Cell of interest centered in the field; peripheral blood film
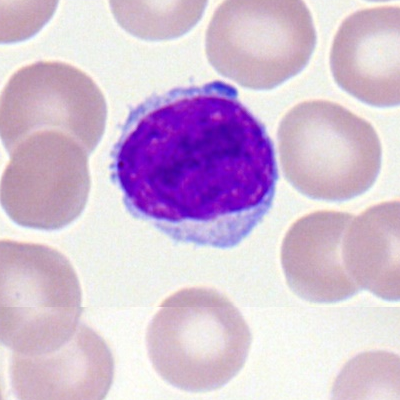

Q: Identify the cell.
A: Atypical lymphocyte.